Bone marrow aspirate smear · Pappenheim-stained
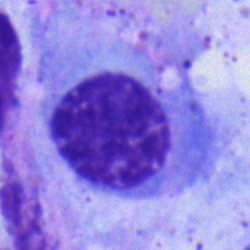 Morphology — nucleated red cell.